Bone marrow smear: 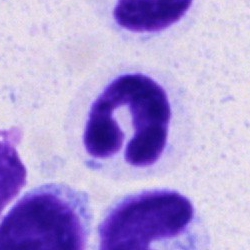

Showing a neutrophil (segmented).